Bone marrow smear. Field centered on one cell
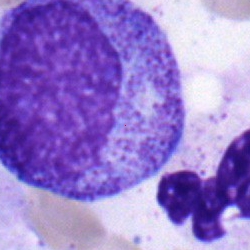

Cell = promyelocyte.